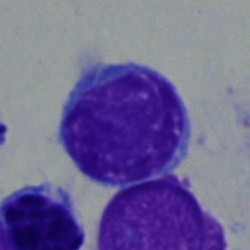A lymphocyte.